Bone marrow smear; May-Grünwald-Giemsa stain:
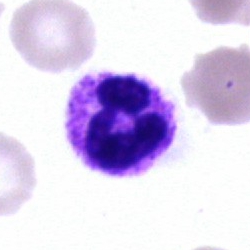
Morphology — polymorphonuclear neutrophil.